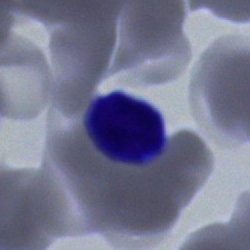
Specimen: bone marrow aspirate smear.
Cell type: lymphocyte.
Lineage: lymphoid.